Bone marrow smear — 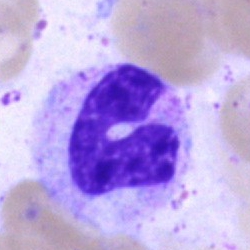
This is a stab cell.